Bone marrow aspirate smear:
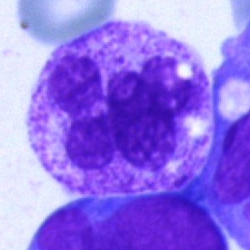 The cell shown is a segmented neutrophil.